Cropped around one cell; Romanowsky-type stain; peripheral blood film:
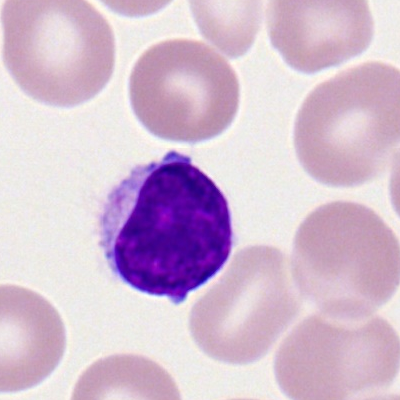

Q: What cell is this?
A: Lymphocyte.